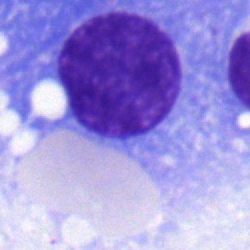
Morphological class: plasmacyte.